Bone marrow aspirate smear.
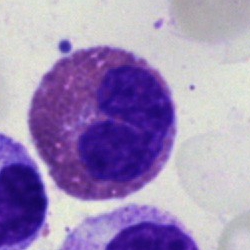
Classification: eosinophil.